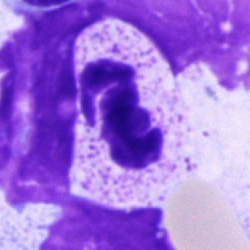 The cell shown is a segmented neutrophil.